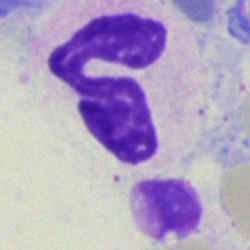

Impression → segmented neutrophil.